40× objective, oil immersion. MGG-stained. Bone marrow smear:
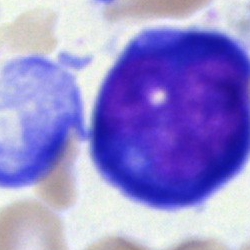 {"cell_type": "proerythroblast"}